Bone marrow smear; cell of interest centered in the field
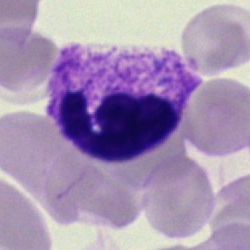 Cell type = segmented neutrophil.